Bone marrow smear. Field centered on one cell: 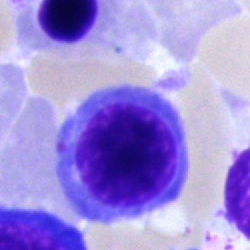

The cell is normoblast.